Bone marrow smear:
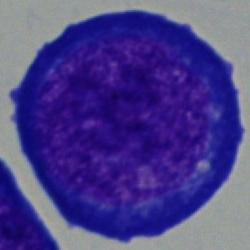{"cell_type": "proerythroblast"}